Bone marrow smear.
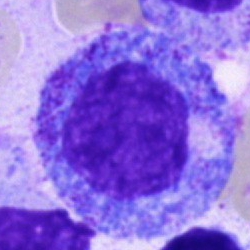 Morphology consistent with a progranulocyte.